Bone marrow aspirate smear:
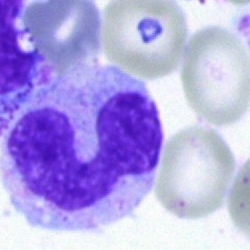
Showing a band neutrophil.